Bone marrow smear; MGG-stained.
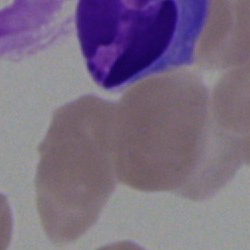 Specimen: bone marrow smear.
Cell: artifact.